Bone marrow smear; brightfield, 40× oil-immersion objective
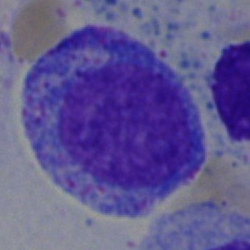{"cell_type": "progranulocyte", "lineage": "myeloid"}